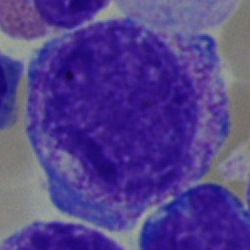Morphological class — promyelocyte.